Cell of interest centered in the field · bone marrow aspirate smear: 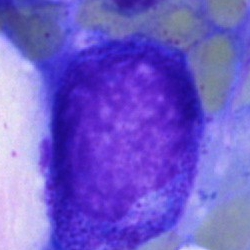
Q: Identify the cell.
A: It is a progranulocyte.